Bone marrow aspirate smear · 250×250 px · May-Grünwald-Giemsa stain — 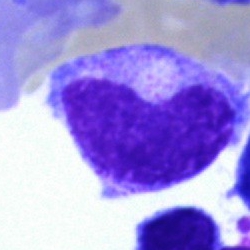 Cell at the center identified as a metamyelocyte.